Peripheral blood smear.
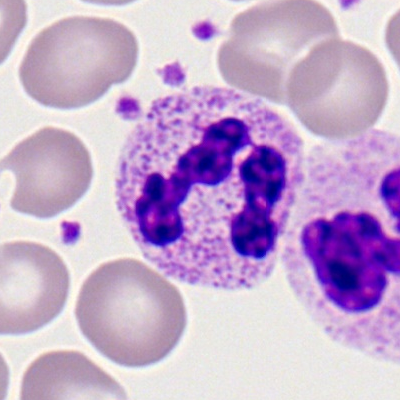

Q: What is the morphological classification of this cell?
A: A segmented neutrophil.